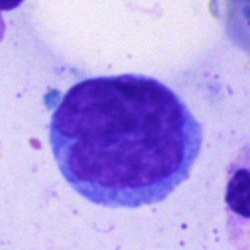
Single-cell crop from a bone marrow smear: monocyte.